Peripheral blood film; 100× oil immersion, 14.14 px/µm
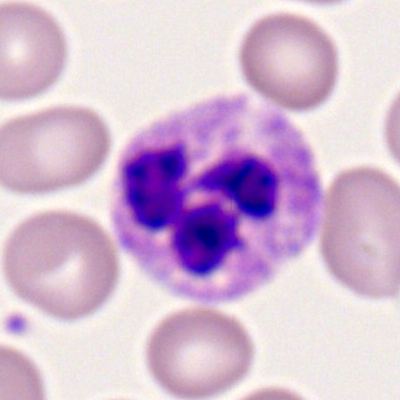 Neutrophil (segmented).